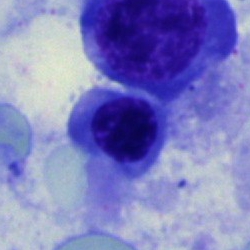

Erythroblast.